Bone marrow smear — 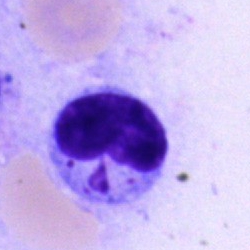The cell shown is a lymphocyte.